Image size 360×363 · peripheral blood film
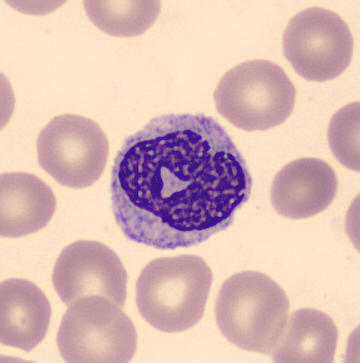Monocyte.